Bone marrow aspirate smear.
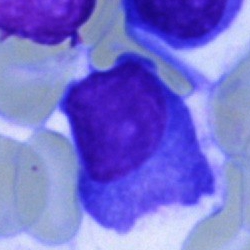 Morphological class = plasmacyte.